Bone marrow smear; 40× objective, oil immersion; May-Grünwald-Giemsa/Pappenheim stain: 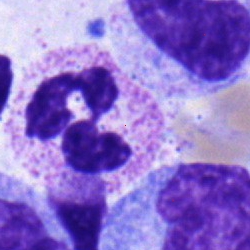

Cell = segmented neutrophil.